Peripheral blood smear — 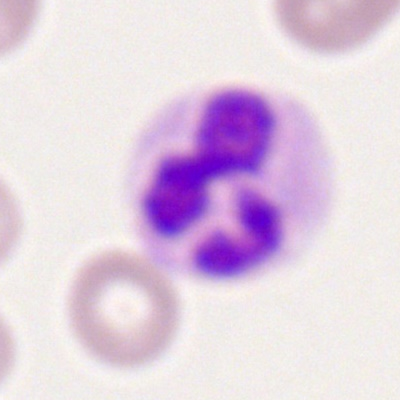
Showing a polymorphonuclear neutrophil.